Cell of interest centered in the field. Bone marrow aspirate smear: 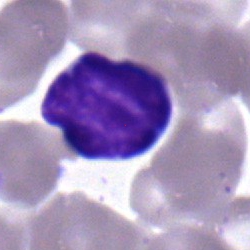 The classification is lymphocyte.